Bone marrow aspirate smear · MGG-stained.
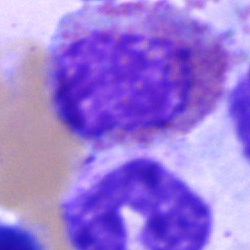 Specimen: bone marrow aspirate smear.
Morphological class: eosinophilic granulocyte.
Lineage: myeloid.